Bone marrow smear.
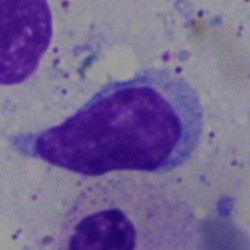{"cell_type": "lymphocyte", "lineage": "lymphoid"}